Bone marrow smear: 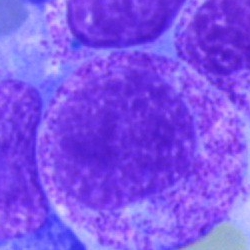
This is a myelocyte.